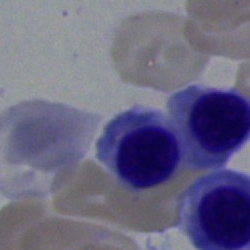

Nucleated red blood cell.